Romanowsky-stained. Peripheral blood smear:
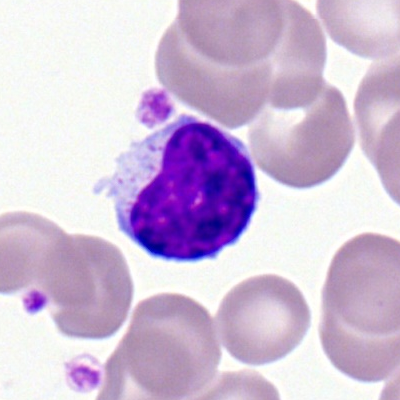
Showing a lymphocyte.